Bone marrow aspirate smear · 40× oil immersion · single-cell crop: 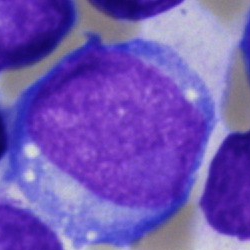

Cell = blast.